40× objective, oil immersion. MGG-stained. Bone marrow smear
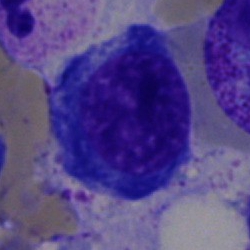

Specimen: bone marrow aspirate smear.
Cell: pronormoblast.
Lineage: erythroid.